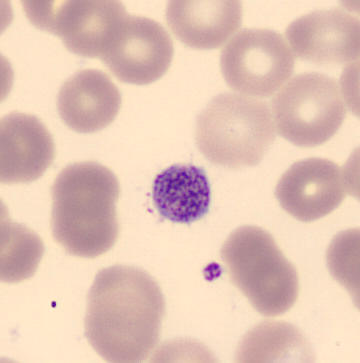A platelet.

Acquisition: Peripheral blood smear.